Field centered on one cell · bone marrow aspirate smear — 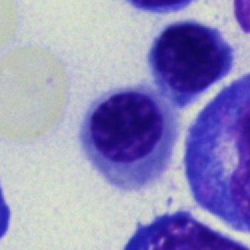Showing a normoblast.